Bone marrow aspirate smear:
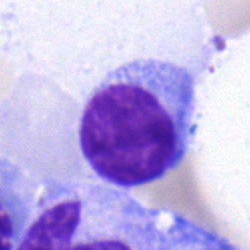

Specimen: bone marrow aspirate smear.
Classification: lymphocyte.